Bone marrow smear
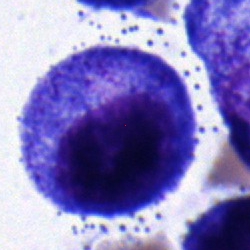

The cell is promyelocyte.